Peripheral blood film · CellaVision DM96 digital cell image:
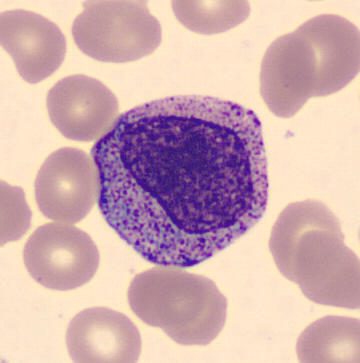

Q: Which cell type is shown here?
A: It is a promyelocyte.